Bone marrow aspirate smear. 250×250 px. MGG-stained — 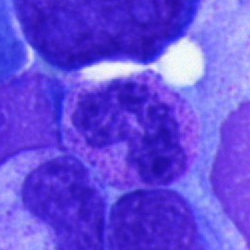 Showing a polymorphonuclear neutrophil.